Peripheral blood smear: 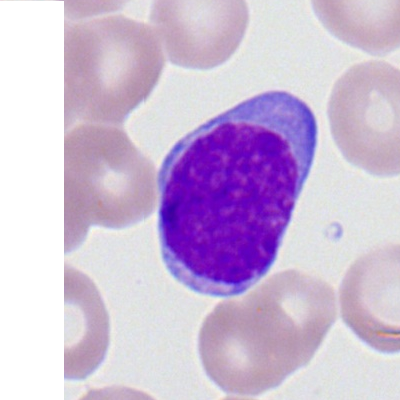Cell at the center identified as a myeloblast.